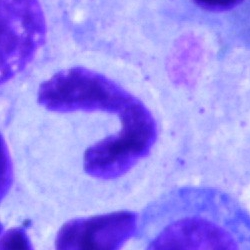

Specimen: bone marrow smear.
Classification: neutrophil (band).
Lineage: myeloid.